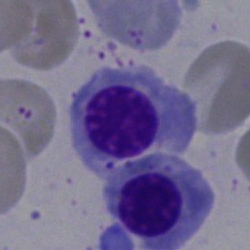 Bone marrow smear showing an erythroblast.